May-Grünwald-Giemsa stain. Bone marrow aspirate smear. Brightfield microscopy, 40× oil immersion
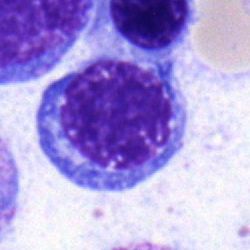

Cell at the center identified as a normoblast.